Bone marrow smear:
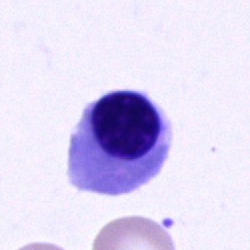Specimen: bone marrow smear.
Cell: nucleated red blood cell.